Bone marrow aspirate smear:
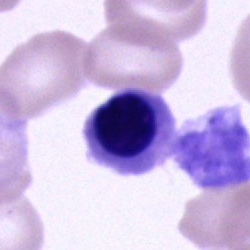The morphological class is normoblast.